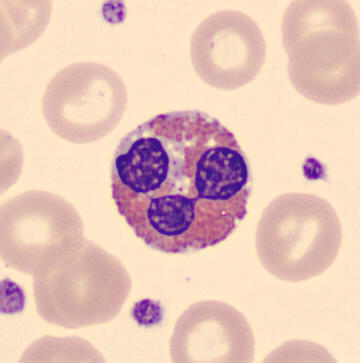 Peripheral blood film. CellaVision DM96.
Showing an eosinophil.